Peripheral blood film:
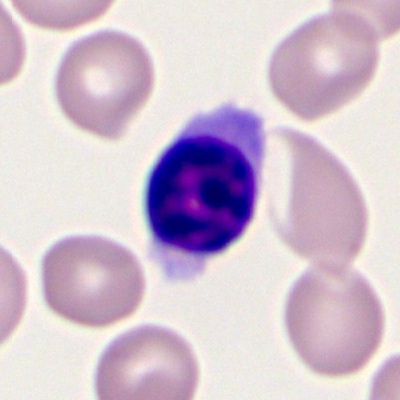 Q: What is shown here?
A: This is a typical lymphocyte.